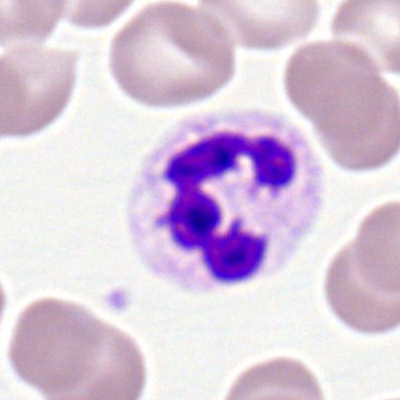Morphology consistent with a polymorphonuclear neutrophil.